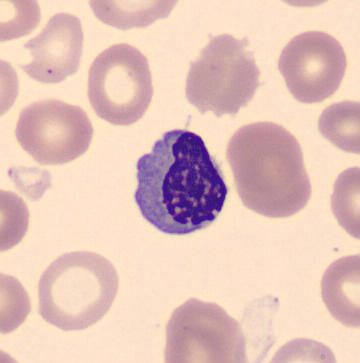
Q: What cell is this?
A: This is a normoblast.